Bone marrow aspirate smear.
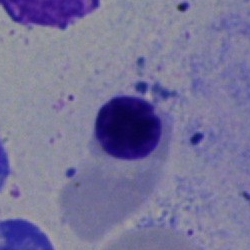 Q: What is the morphological classification of this cell?
A: It is a nucleated red cell.